Bone marrow aspirate smear. 40× oil immersion. MGG-stained — 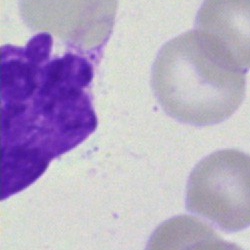

Cell type — artifact.